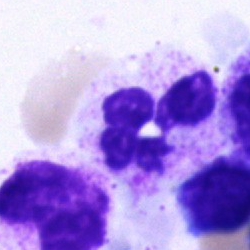

Neutrophil (segmented).